May-Grünwald-Giemsa stain · bone marrow aspirate smear.
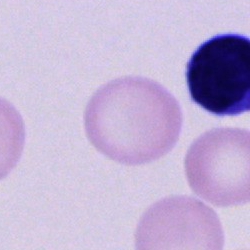 Specimen: bone marrow aspirate smear.
Cell type: unidentifiable cell.